Bone marrow aspirate smear — 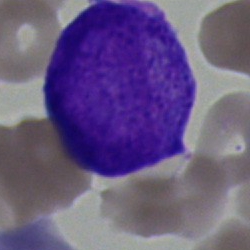Specimen: bone marrow smear.
Cell: blast.